Bone marrow aspirate smear — 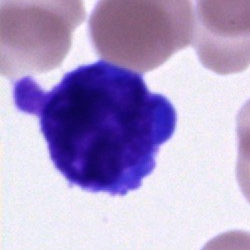 Classification: unidentifiable cell.